250×250 px; bone marrow aspirate smear.
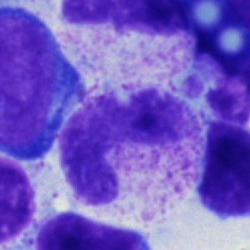
Morphology → band neutrophil.